Bone marrow aspirate smear: 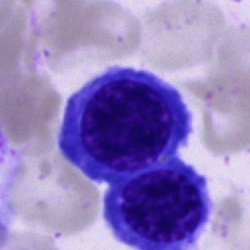Normoblast.